Bone marrow smear
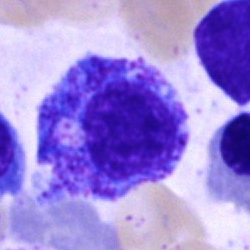
Specimen: bone marrow aspirate smear.
Classification: progranulocyte.